M8 digital microscope (Precipoint), 100× oil immersion. Peripheral blood film. 400 by 400 pixels
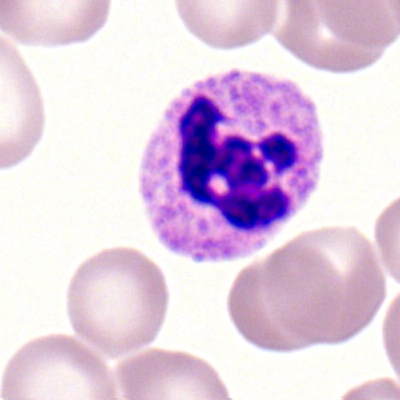
Classification: segmented neutrophil.